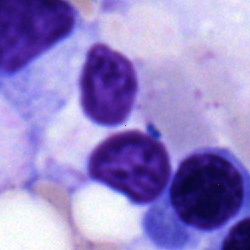

Q: What is the morphological classification of this cell?
A: This is a neutrophil (segmented).